May-Grünwald-Giemsa/Pappenheim stain · bone marrow aspirate smear
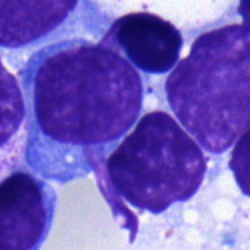Cell: plasma cell.